Cropped around one cell. Bone marrow aspirate smear. 40× oil immersion: 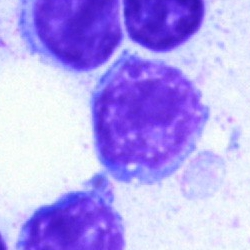

Q: What is shown here?
A: Artefact.